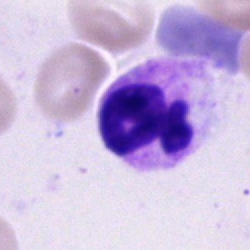Cell at the center identified as a polymorphonuclear neutrophil.